Bone marrow smear.
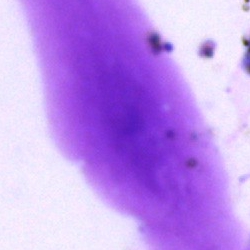 Cell type — artefact.